Bone marrow aspirate smear — 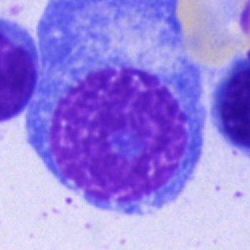Morphology consistent with a plasma cell.